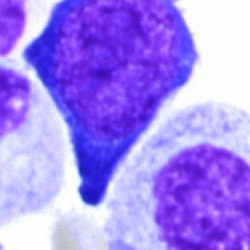{"cell_type": "proerythroblast"}